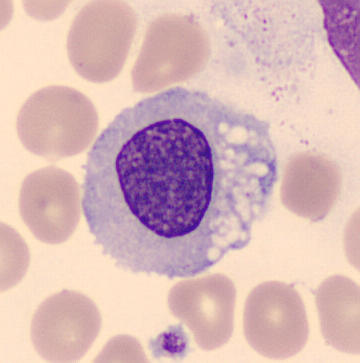

Acquisition: MGG-stained. Peripheral blood smear.
Morphology — monocyte.